Bone marrow smear:
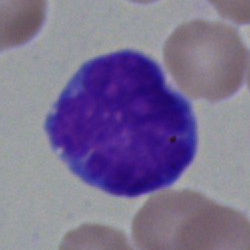

Impression — blast.